Bone marrow aspirate smear; cropped around one cell; 250×250.
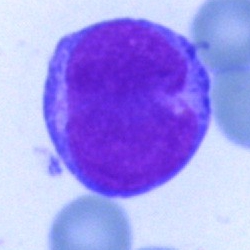

Blast.